Bone marrow aspirate smear; Pappenheim-stained; field centered on one cell — 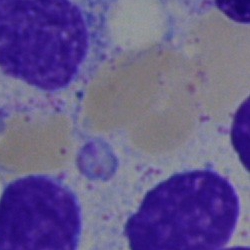

Classification — artefact.